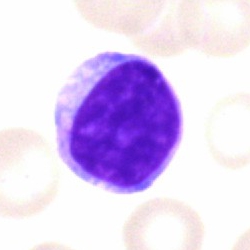

Q: What is shown here?
A: Lymphocyte.